Bone marrow aspirate smear: 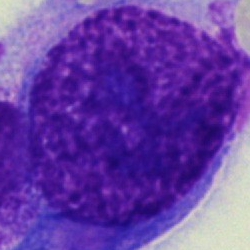
Q: What is shown here?
A: This is an artifact.